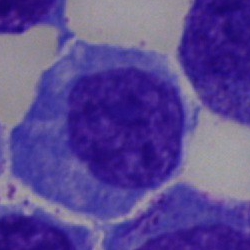Morphological class: blast cell.